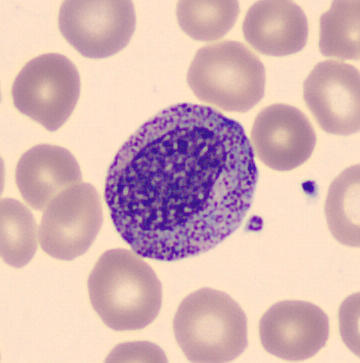
Specimen: peripheral blood smear.
Morphological class: myelocyte.